Bone marrow smear: 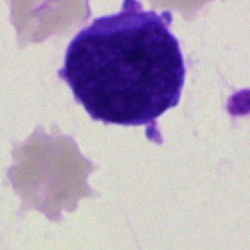

Q: What cell is this?
A: Blast cell.